Bone marrow aspirate smear; image size 250×250.
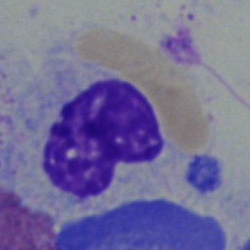

Q: Which cell type is shown here?
A: It is a band-form neutrophil.